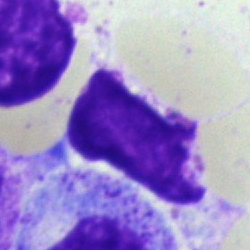

Impression — artifact.